Bone marrow smear
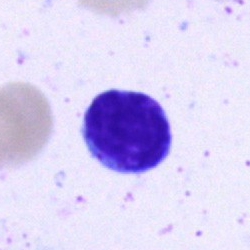Showing a lymphocyte.